Bone marrow aspirate smear:
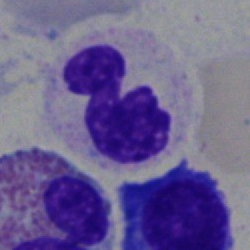
A polymorphonuclear neutrophil.